250×250 · bone marrow smear — 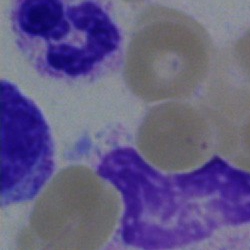
Q: Identify the cell.
A: This is a polymorphonuclear neutrophil.